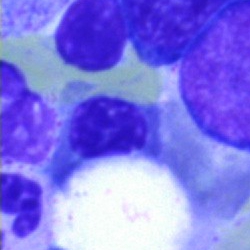

Specimen: bone marrow smear.
Classification: nucleated red cell.
Lineage: erythroid.